Bone marrow aspirate smear. May-Grünwald-Giemsa/Pappenheim stain. 40× objective, oil immersion — 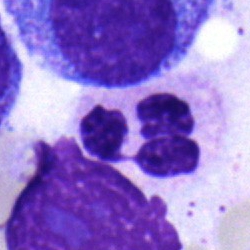
Polymorphonuclear neutrophil.